Bone marrow aspirate smear · 250×250 · Pappenheim-stained
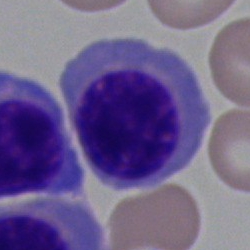
{"cell_type": "nucleated red cell"}